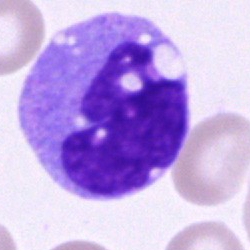Cell type: monocyte.